Bone marrow smear — 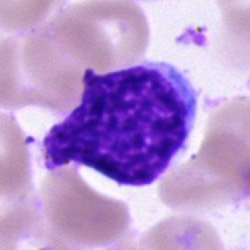

Morphology → artefact.